Bone marrow aspirate smear:
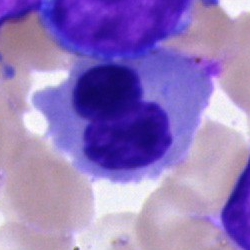 This is a nucleated red cell.